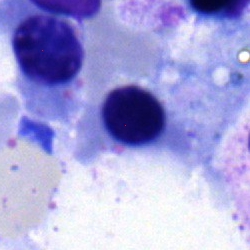 Cell at the center identified as an erythroblast.